Brightfield microscopy, 40× oil immersion; bone marrow smear — 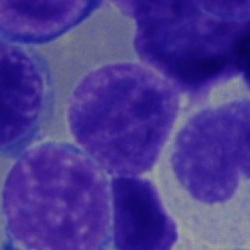

Cell at the center identified as a lymphocyte.